Peripheral blood film:
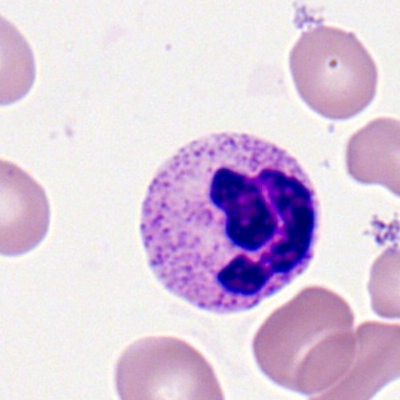 The cell type is segmented neutrophil.